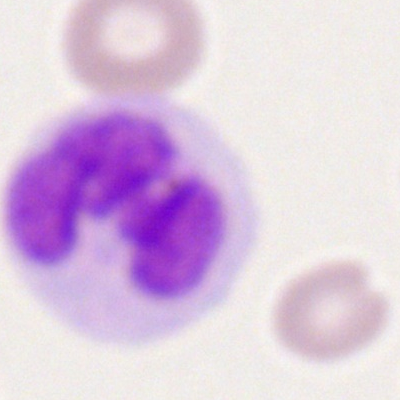
Impression — monocyte.